Peripheral blood film; cell of interest centered in the field; 100× oil immersion
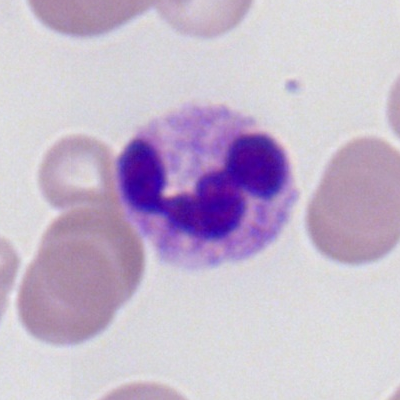

{"cell_type": "polymorphonuclear neutrophil", "lineage": "myeloid"}